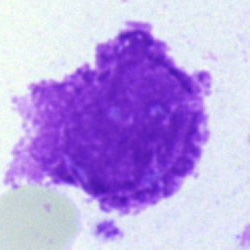Specimen: bone marrow aspirate smear.
Cell: artifact.